Bone marrow aspirate smear
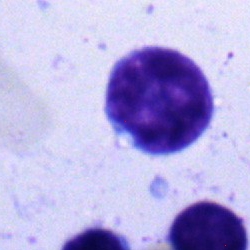 Q: What type of cell is this?
A: It is a monocyte.